Bone marrow aspirate smear:
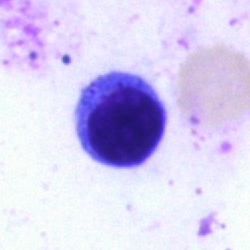

Morphological class = lymphocyte.